Bone marrow smear. Cropped around one cell.
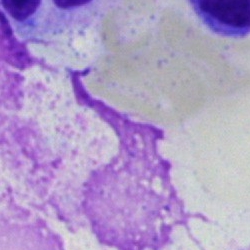 Classification — artefact.